Bone marrow smear: 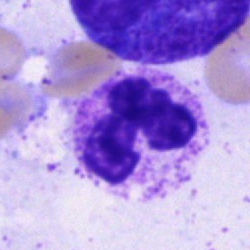
Cell: polymorphonuclear neutrophil.